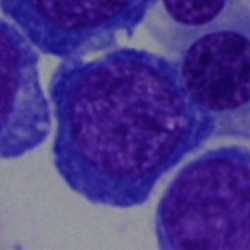 Cell: normoblast.